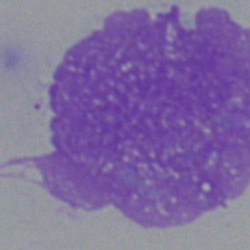 Morphological class — artifact.